Bone marrow aspirate smear:
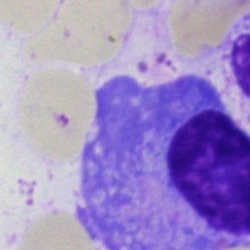 The cell shown is a plasmacyte.